Bone marrow aspirate smear.
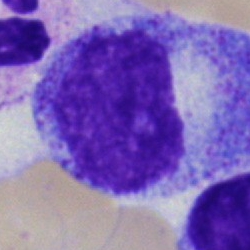Morphology consistent with a promyelocyte.